Bone marrow smear
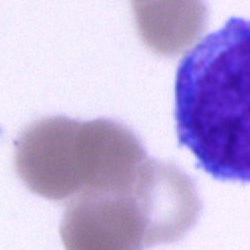
Classification: blast.